Bone marrow aspirate smear · image size 250×250 — 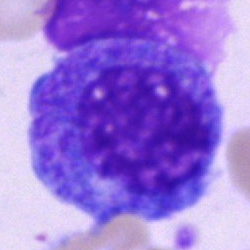 Morphology — promyelocyte.